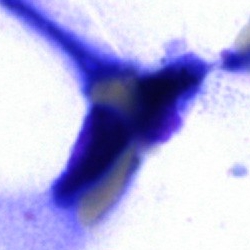 Cell — artefact.